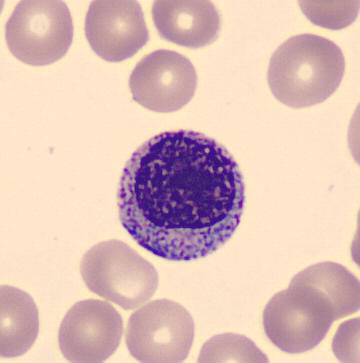
The cell type is myelocyte.